Bone marrow smear — 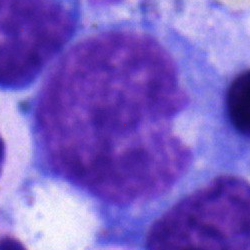Cell at the center identified as a blast.